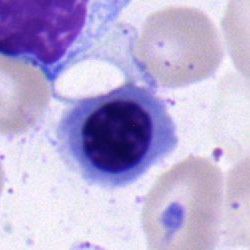
A nucleated red blood cell.